Brightfield, 40× oil-immersion objective. Bone marrow aspirate smear. May-Grünwald-Giemsa stain:
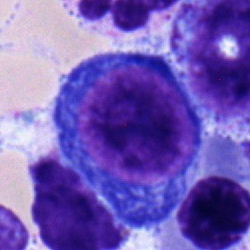Specimen: bone marrow smear.
Classification: pronormoblast.
Lineage: erythroid.